Bone marrow smear
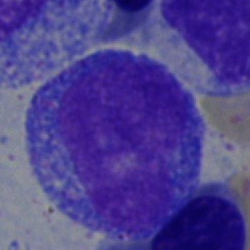 Q: Which cell type is shown here?
A: It is a promyelocyte.